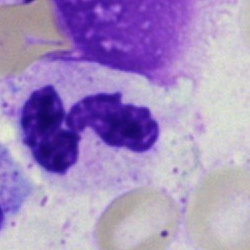This is a segmented neutrophil.